Image size 250×250 · bone marrow aspirate smear:
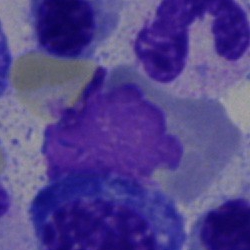 Q: What is shown here?
A: An artefact.